Field centered on one cell; bone marrow aspirate smear; image size 250×250: 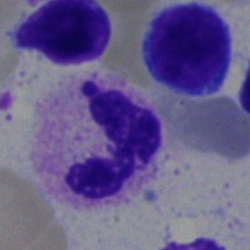 Cell type: polymorphonuclear neutrophil.